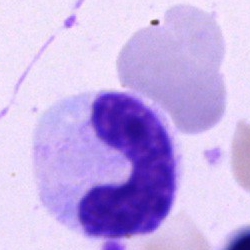
Morphology — band neutrophil.